May-Grünwald-Giemsa/Pappenheim stain. Bone marrow smear. Brightfield, 40× oil-immersion objective: 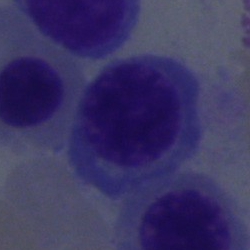Showing an erythroblast.